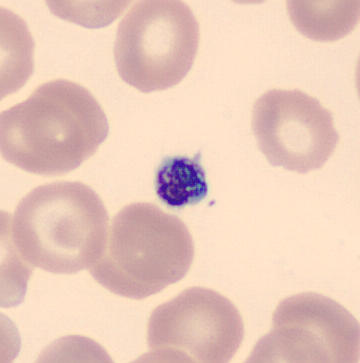
Peripheral blood film; 360 by 363 pixels.

A thrombocyte.